Bone marrow aspirate smear:
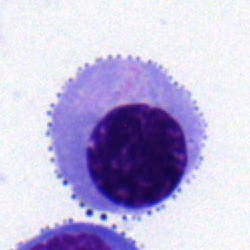Q: What type of cell is this?
A: It is a nucleated red blood cell.